250×250; MGG-stained; bone marrow smear
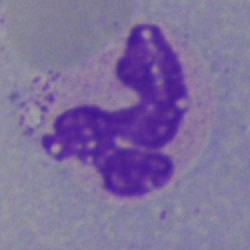 Morphological class = artifact.